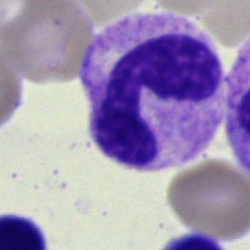

This is a neutrophil (segmented).